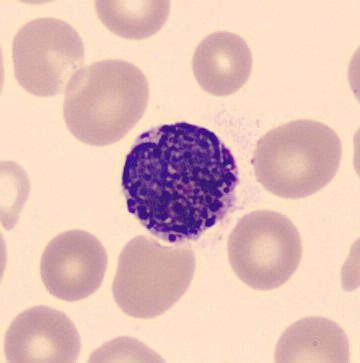Image: Peripheral blood smear. Cell at the center identified as a basophil.